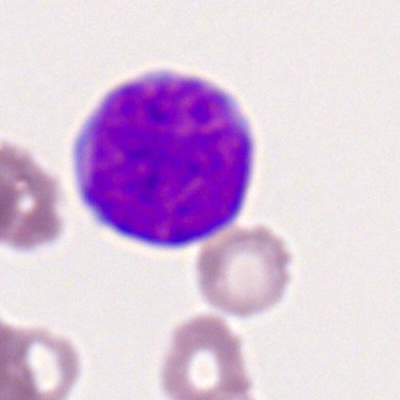Showing a myeloid blast.